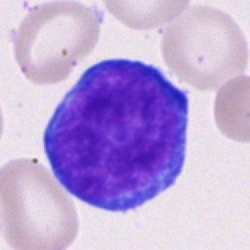The cell shown is a pronormoblast.